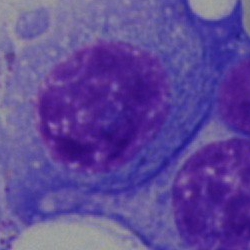 Q: Which cell type is shown here?
A: It is a plasmacyte.